Bone marrow aspirate smear:
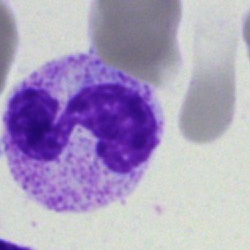
Impression — polymorphonuclear neutrophil.